May-Grünwald-Giemsa stain. Bone marrow aspirate smear:
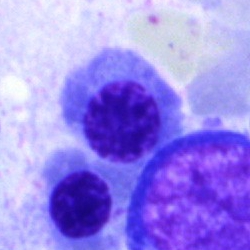

Q: What cell is this?
A: It is a nucleated red cell.